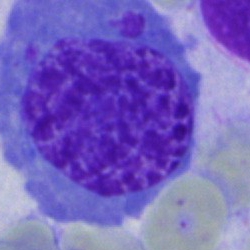 Morphology → nucleated red blood cell.